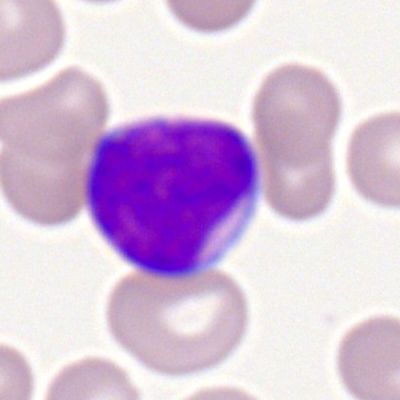
{"cell_type": "myeloblast", "lineage": "myeloid"}